40× oil immersion; bone marrow smear; image size 250×250.
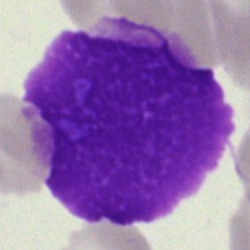Q: What is shown here?
A: Artifact.